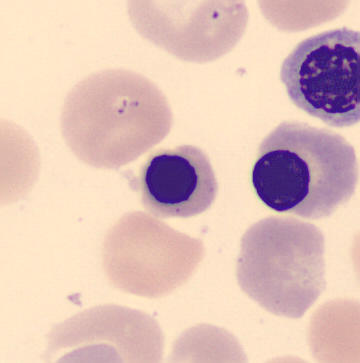
The cell is nucleated red blood cell. May-Grünwald-Giemsa-stained; peripheral blood film.